250×250 px; bone marrow smear; Pappenheim-stained:
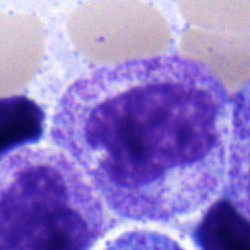

Morphology consistent with a myelocyte.